Peripheral blood film:
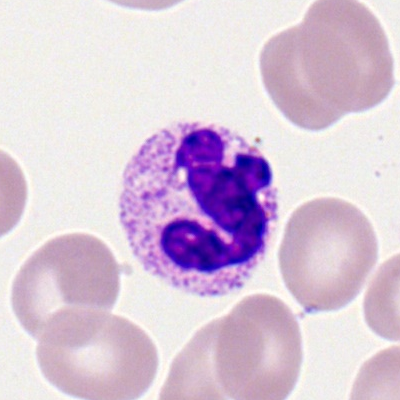The cell is segmented neutrophil.